Cell of interest centered in the field · bone marrow aspirate smear:
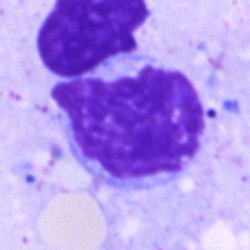

The cell shown is an artefact.